Romanowsky-type stain. Peripheral blood film. Cell of interest centered in the field
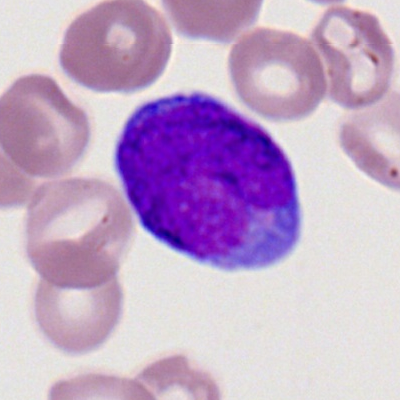

{"cell_type": "myeloblast", "lineage": "myeloid"}